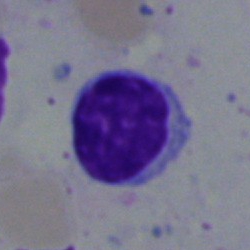 A lymphocyte.